Peripheral blood film — 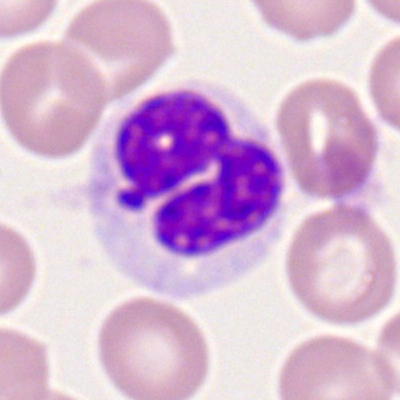Showing a segmented neutrophil.